Bone marrow aspirate smear — 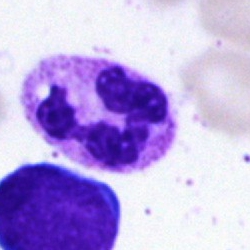Cell: segmented neutrophil.